Single-cell crop. Peripheral blood smear.
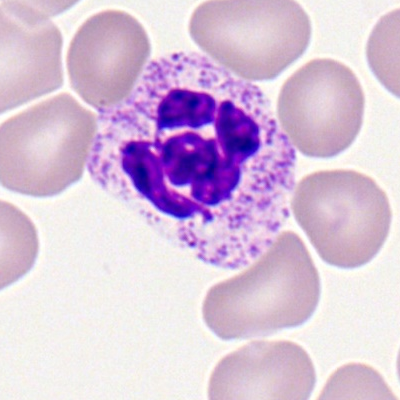 Morphology consistent with a segmented neutrophil.